Field centered on one cell. Bone marrow aspirate smear: 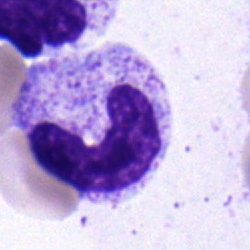

Q: Identify the cell.
A: It is a band-form neutrophil.